Brightfield, 40× oil-immersion objective. Bone marrow aspirate smear — 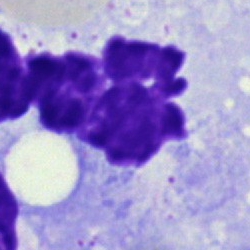

Classification: artifact.